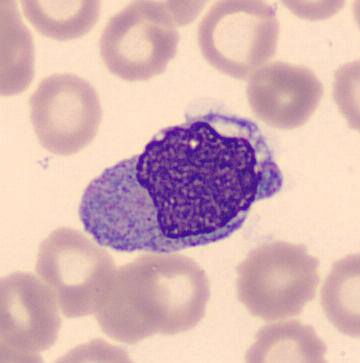 Monocyte.